May-Grünwald-Giemsa/Pappenheim stain. Bone marrow smear. 40× objective, oil immersion: 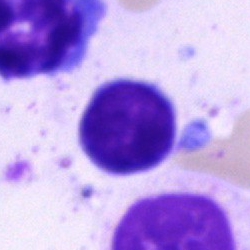 Morphology consistent with a lymphocyte.